Field centered on one cell; bone marrow aspirate smear: 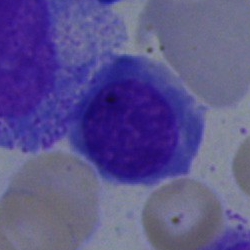
Cell type = erythroblast.